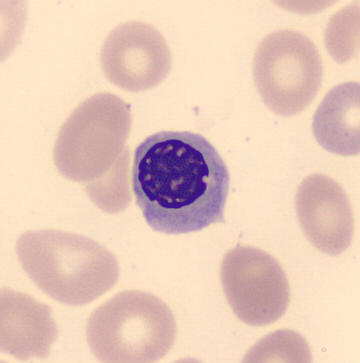
Q: What cell is this?
A: Nucleated red blood cell. Peripheral blood film.